Bone marrow aspirate smear; brightfield microscopy, 40× oil immersion; Pappenheim-stained
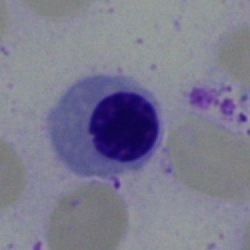
Impression → nucleated red cell.